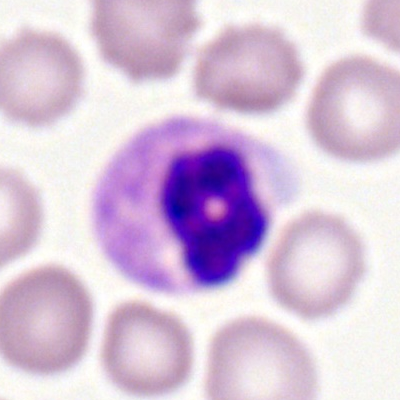Morphology — segmented neutrophil.